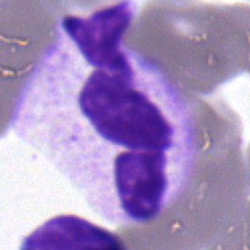

Single-cell crop from a bone marrow smear: segmented neutrophil.